40× objective, oil immersion. Bone marrow aspirate smear.
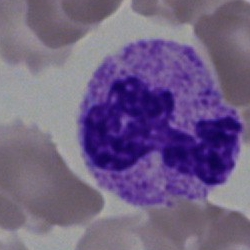

The cell shown is a neutrophil (segmented).